Bone marrow smear. 250×250 px: 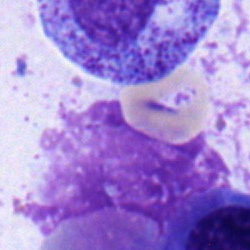Showing a progranulocyte.